Bone marrow aspirate smear
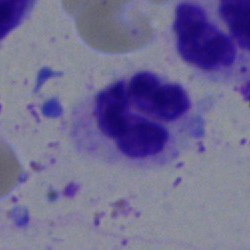Polymorphonuclear neutrophil.